Bone marrow smear
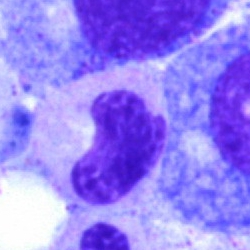
Morphology consistent with a metamyelocyte.